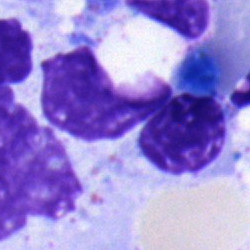Q: What is shown here?
A: This is a nucleated red cell.